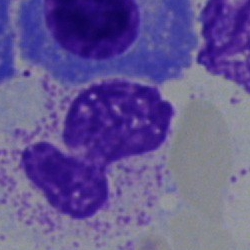
Classification: neutrophil (band).